Bone marrow smear: 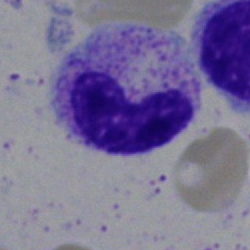 {"cell_type": "neutrophil (band)", "lineage": "myeloid"}